Bone marrow smear; field centered on one cell; Pappenheim-stained:
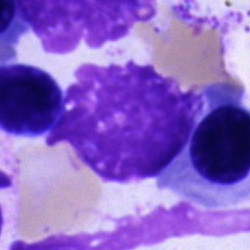 This is an unidentifiable cell.